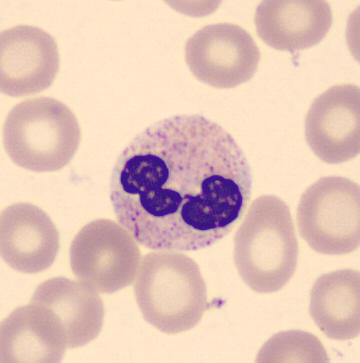 MGG stain; peripheral blood smear; single-cell crop.
Cell at the center identified as a segmented neutrophil.